Peripheral blood film.
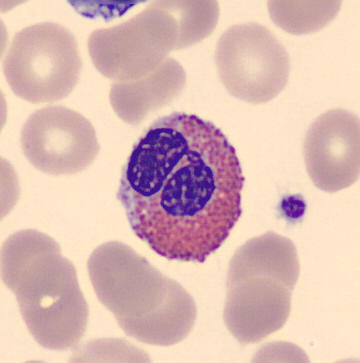The cell shown is an eosinophil.